Bone marrow aspirate smear: 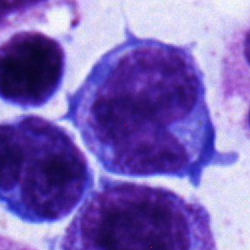

{"cell_type": "monocyte"}